Peripheral blood smear; imaged on a CellaVision DM96 analyser; 360 by 363 pixels.
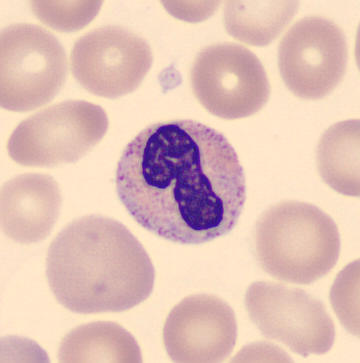Q: What is this?
A: Band neutrophil.